Bone marrow aspirate smear; brightfield, 40× oil-immersion objective: 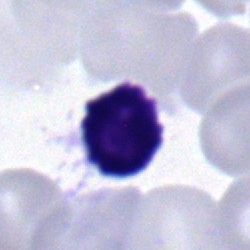Impression → lymphocyte.